Bone marrow smear — 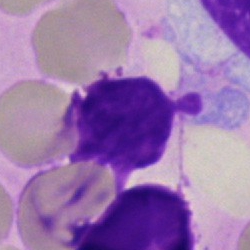This is an artifact.